Bone marrow smear; 40× objective, oil immersion:
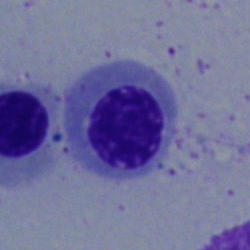Morphology → erythroblast.